Pappenheim-stained · 40× objective, oil immersion · bone marrow aspirate smear
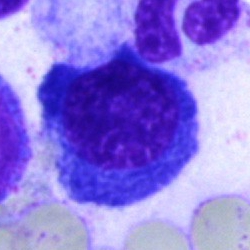 Morphology consistent with a nucleated red cell.